Brightfield, 40× oil-immersion objective. Bone marrow aspirate smear — 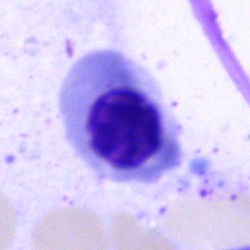 Specimen: bone marrow aspirate smear.
Classification: erythroblast.